Bone marrow smear.
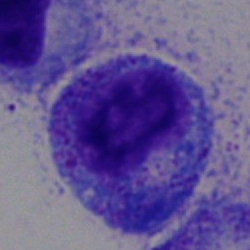Morphology — myelocyte.